Bone marrow smear — 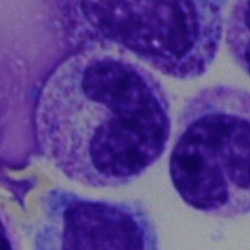 Q: Which cell type is shown here?
A: Band-form neutrophil.